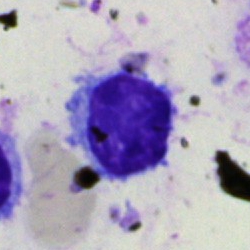

Morphology consistent with a lymphocyte.